Bone marrow aspirate smear.
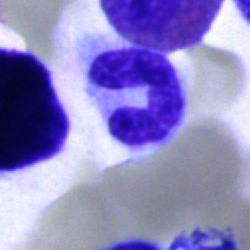

Morphological class — neutrophil (segmented).